Peripheral blood smear — 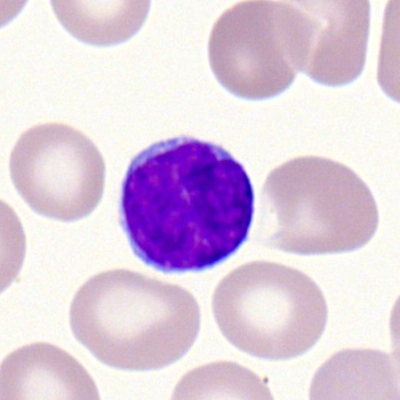

The cell shown is a typical lymphocyte.